Brightfield microscopy, 40× oil immersion. Bone marrow smear. Field centered on one cell — 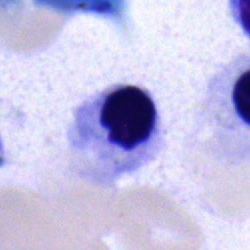 Specimen: bone marrow smear.
Morphological class: nucleated red blood cell.